Bone marrow smear: 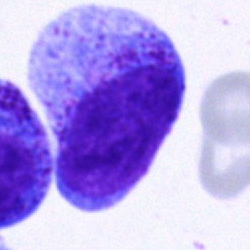The classification is promyelocyte.